MGG-stained; bone marrow smear
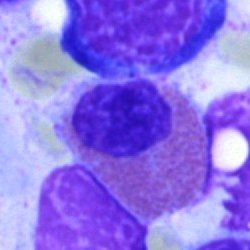Q: What type of cell is this?
A: Eosinophilic granulocyte.